Bone marrow aspirate smear. Single-cell crop:
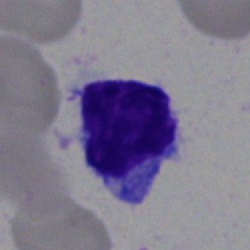
Cell type: lymphocyte.